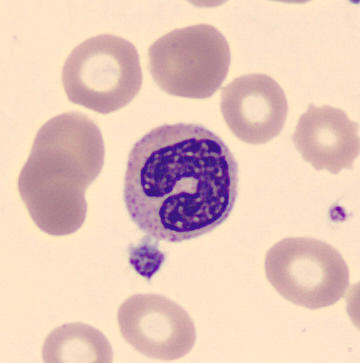Image: Image size 360×363; peripheral blood film.

A band-form neutrophil.